Bone marrow smear — 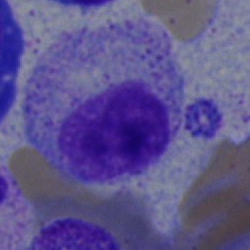Impression → myelocyte.